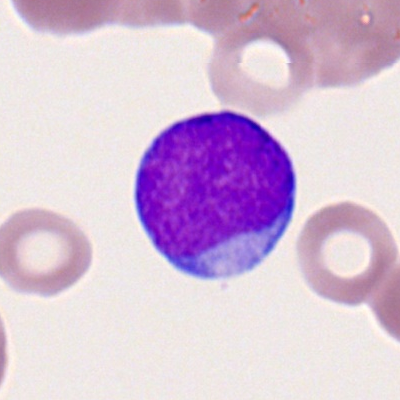
A myeloblast.